400×400 px · peripheral blood smear
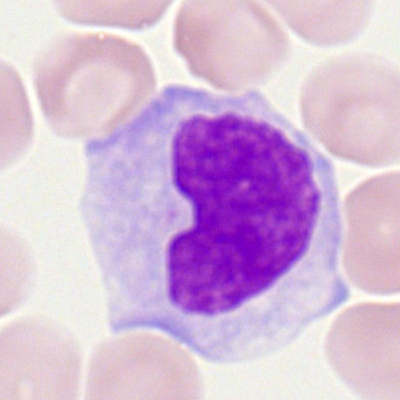
Morphology — monocyte.